May-Grünwald-Giemsa stain; bone marrow aspirate smear: 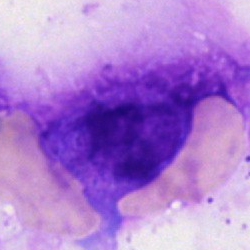

Showing an artefact.